Bone marrow aspirate smear
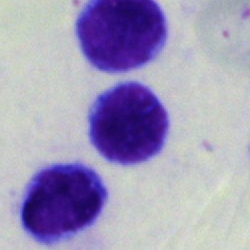
This is a lymphocyte.